Bone marrow smear: 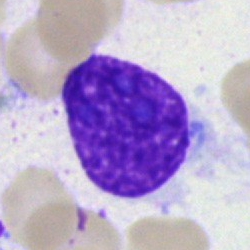Cell type — artifact.